Bone marrow aspirate smear; 250×250 px.
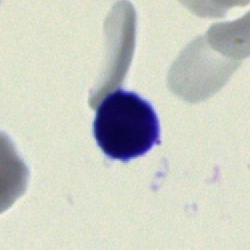Q: What type of cell is this?
A: It is a lymphocyte.